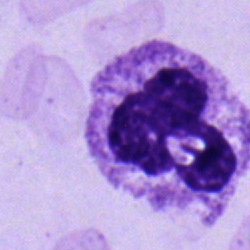Cell — polymorphonuclear neutrophil.